May-Grünwald-Giemsa stain. Bone marrow aspirate smear. Single-cell crop — 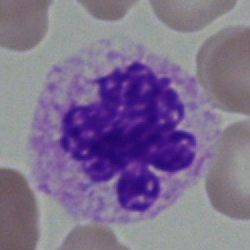 This is a polymorphonuclear neutrophil.